Bone marrow smear.
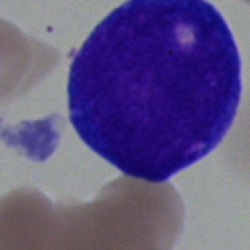 Morphology → proerythroblast.